Bone marrow aspirate smear: 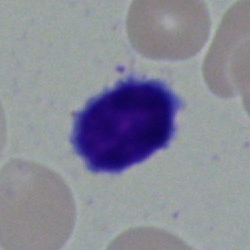
{"cell_type": "lymphocyte", "lineage": "lymphoid"}